Bone marrow aspirate smear:
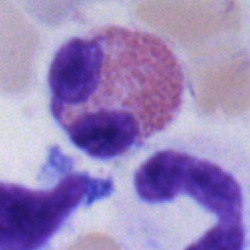An eosinophil.